Peripheral blood smear:
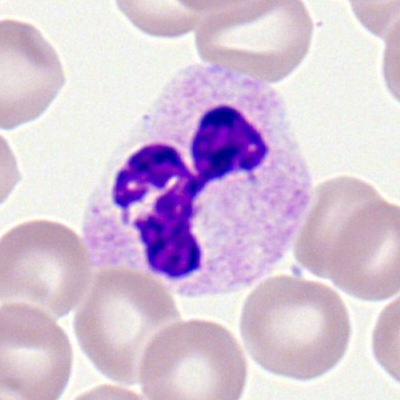Q: What cell is this?
A: A polymorphonuclear neutrophil.